40× objective, oil immersion. Bone marrow smear — 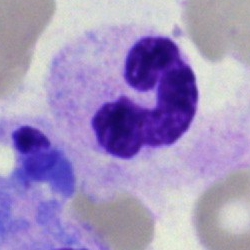Specimen: bone marrow aspirate smear.
Cell: band neutrophil.
Lineage: myeloid.